Peripheral blood film — 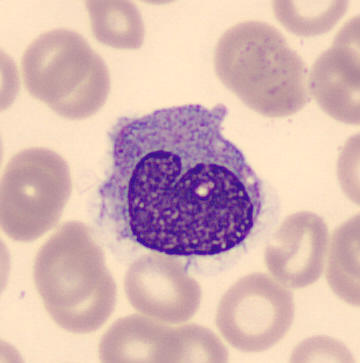 Cell at the center identified as a monocyte.